Bone marrow aspirate smear — 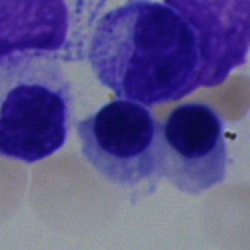

Morphology consistent with a nucleated red blood cell.